Bone marrow smear
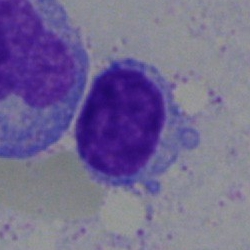The cell shown is a lymphocyte.